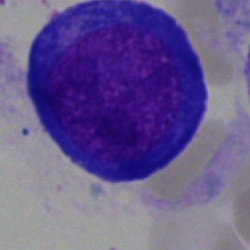A pronormoblast.